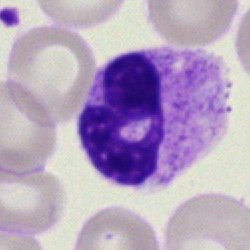 Specimen: bone marrow aspirate smear.
Cell: polymorphonuclear neutrophil.